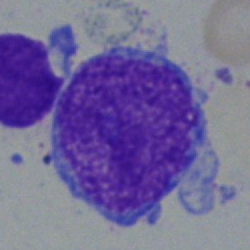Q: Which cell type is shown here?
A: This is a blast.